250×250; bone marrow smear
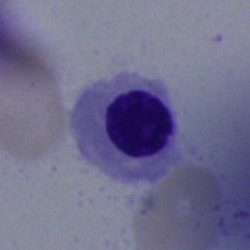
Specimen: bone marrow aspirate smear.
Cell: normoblast.
Lineage: erythroid.